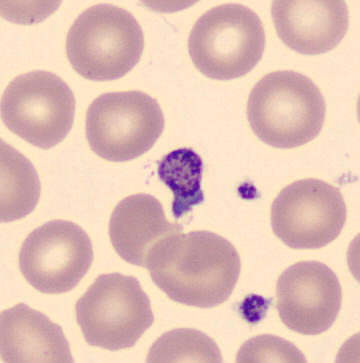

Q: What is this?
A: This is a platelet.